Bone marrow aspirate smear — 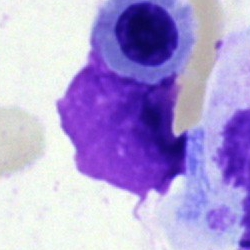{"cell_type": "artefact"}